Bone marrow smear.
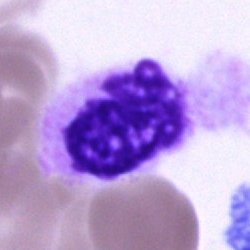
Segmented neutrophil.